Cell of interest centered in the field; bone marrow aspirate smear; 250×250 px
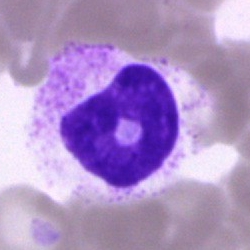 Morphology → unidentifiable cell.